Bone marrow smear:
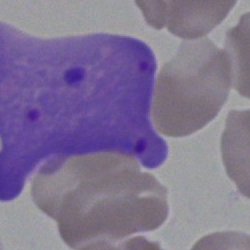 Q: What is shown here?
A: It is an artifact.